Bone marrow smear. May-Grünwald-Giemsa/Pappenheim stain:
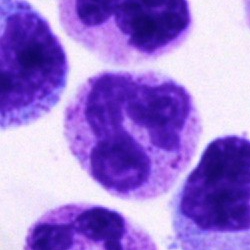 Showing a polymorphonuclear neutrophil.